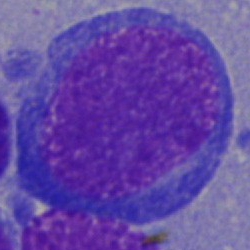

Blast cell.